Field centered on one cell · peripheral blood film.
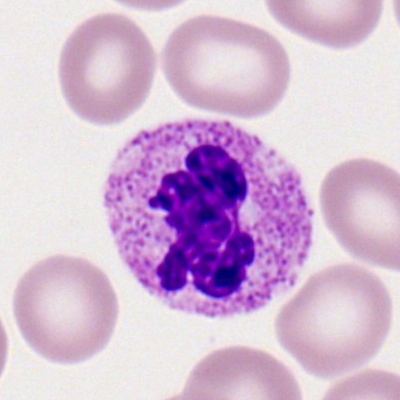

Showing a segmented neutrophil.